Pappenheim-stained · bone marrow aspirate smear · 40× oil immersion:
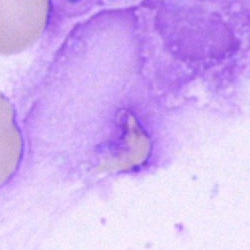
Q: What is shown here?
A: It is an artefact.